Bone marrow smear — 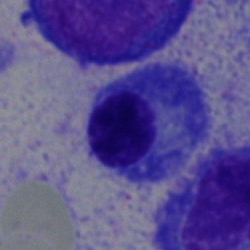

Morphology consistent with a plasma cell.